Cell of interest centered in the field · bone marrow aspirate smear — 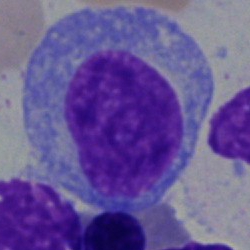

The morphological class is blast cell.